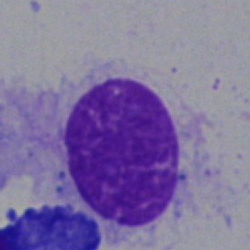{"cell_type": "artefact"}